Field centered on one cell; May-Grünwald-Giemsa/Pappenheim stain; bone marrow aspirate smear:
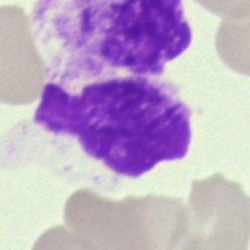 Cell at the center identified as an artefact.